Bone marrow aspirate smear:
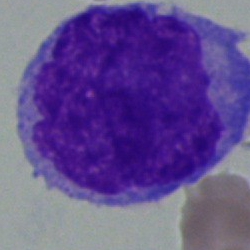
Impression → blast.